Image size 250×250. Brightfield microscopy, 40× oil immersion. Bone marrow smear: 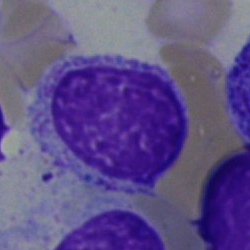{"cell_type": "myelocyte", "lineage": "myeloid"}